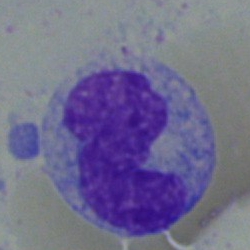
Bone marrow smear showing a monocyte.